Bone marrow aspirate smear:
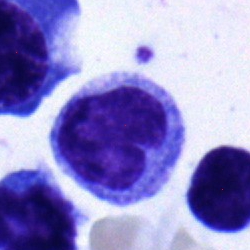
The cell shown is a monocyte.